Peripheral blood smear:
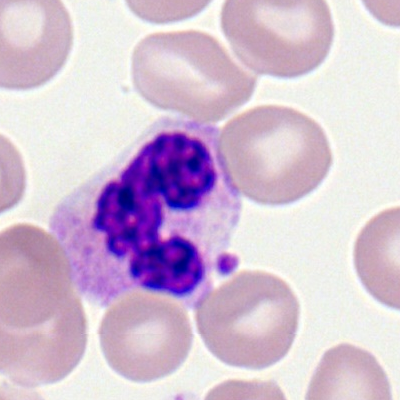 {"cell_type": "segmented neutrophil"}